Bone marrow smear: 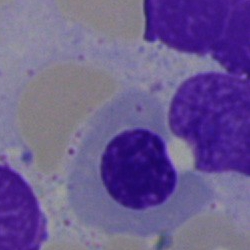

A normoblast.